Bone marrow aspirate smear: 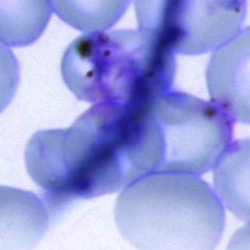

Cell — artifact.